Cell of interest centered in the field; CellaVision DM96; peripheral blood smear — 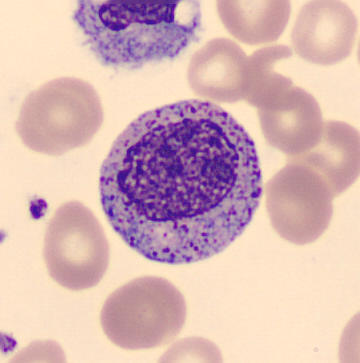Q: What type of cell is this?
A: It is a progranulocyte.